Bone marrow smear.
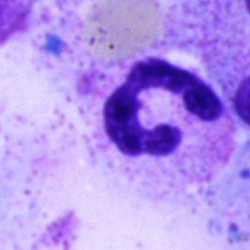{"cell_type": "polymorphonuclear neutrophil", "lineage": "myeloid"}